Bone marrow aspirate smear:
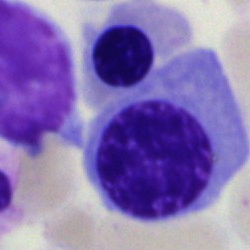
Q: Which cell type is shown here?
A: Nucleated red cell.